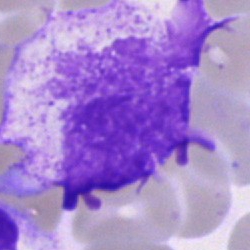
Morphology → artifact.